Bone marrow aspirate smear
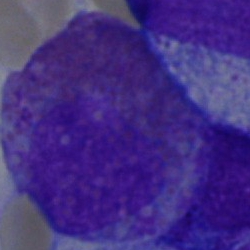Cell type: eosinophil.